Bone marrow smear.
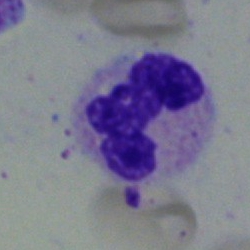

Specimen: bone marrow aspirate smear.
Cell type: polymorphonuclear neutrophil.
Lineage: myeloid.